Bone marrow aspirate smear.
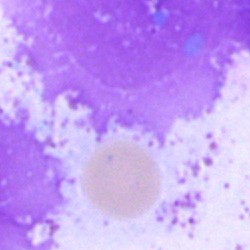

Q: What is shown here?
A: Artifact.